Peripheral blood film.
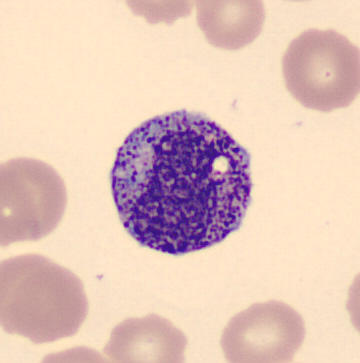
Q: What type of cell is this?
A: Metamyelocyte.